Bone marrow smear
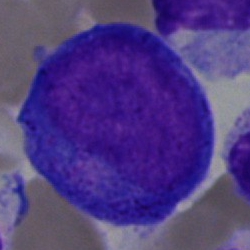
Showing a proerythroblast.